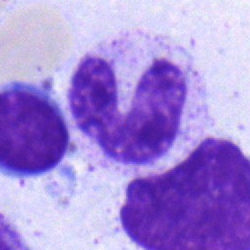Q: Which cell type is shown here?
A: A band-form neutrophil.